Bone marrow smear.
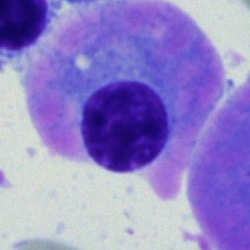 Morphological class = plasma cell.